Bone marrow smear. Image size 250×250. Brightfield, 40× oil-immersion objective:
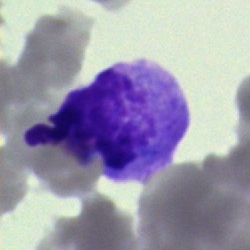
Specimen: bone marrow aspirate smear.
Classification: artefact.